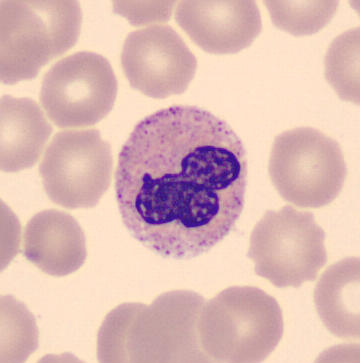 Q: What type of cell is this?
A: It is a band neutrophil.